May-Grünwald-Giemsa stain · single-cell crop · bone marrow aspirate smear.
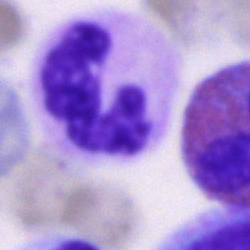

A neutrophil (segmented).